Bone marrow aspirate smear: 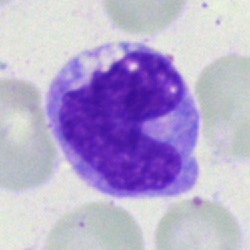

Cell at the center identified as a monocyte.